Bone marrow smear
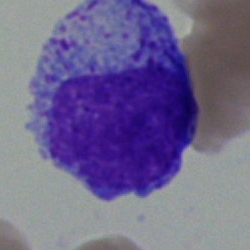 Specimen: bone marrow aspirate smear.
Morphological class: myelocyte.
Lineage: myeloid.